Bone marrow smear:
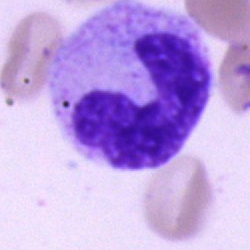 Morphology — neutrophil (band).